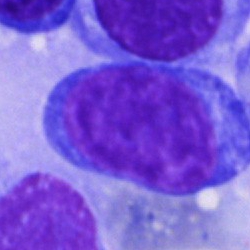

Morphological class = blast.